Bone marrow aspirate smear — 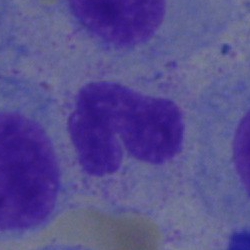 Morphological class: neutrophil (band).